Bone marrow smear; May-Grünwald-Giemsa/Pappenheim stain; image size 250×250:
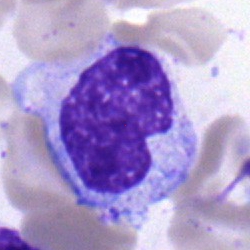

Cell: metamyelocyte.